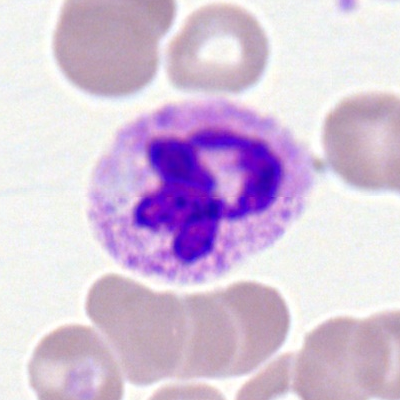 This is a polymorphonuclear neutrophil.